Bone marrow aspirate smear — 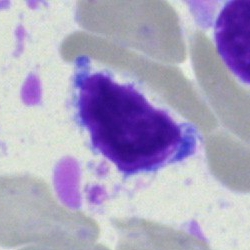Cell at the center identified as a lymphocyte.